Bone marrow smear: 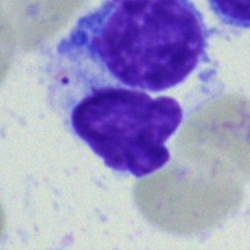Cell at the center identified as a lymphocyte.